Bone marrow aspirate smear:
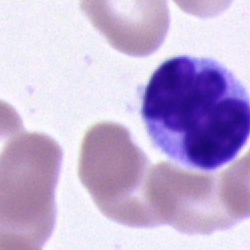 This is a polymorphonuclear neutrophil.